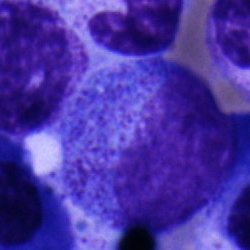 The morphological class is progranulocyte.